250×250; bone marrow aspirate smear; brightfield, 40× oil-immersion objective: 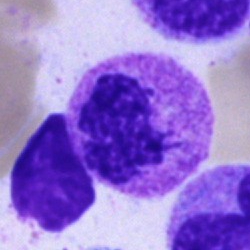

Morphology → segmented neutrophil.